Peripheral blood smear — 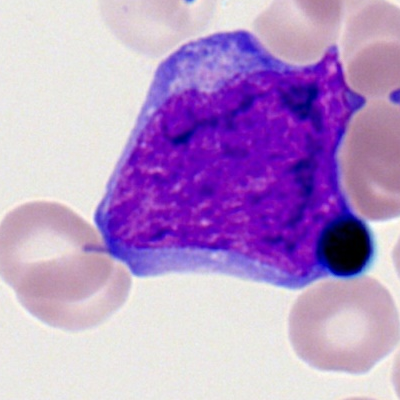
Q: What is shown here?
A: This is a myeloblast.